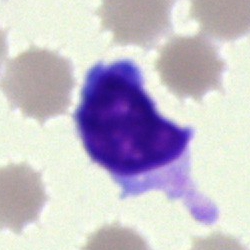

Morphology — lymphocyte.